Bone marrow smear
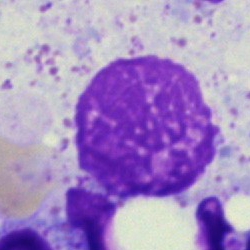
Specimen: bone marrow smear.
Morphological class: artefact.